Bone marrow aspirate smear · brightfield, 40× oil-immersion objective · May-Grünwald-Giemsa/Pappenheim stain:
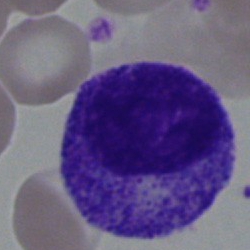

Q: What is shown here?
A: A myelocyte.